Peripheral blood smear
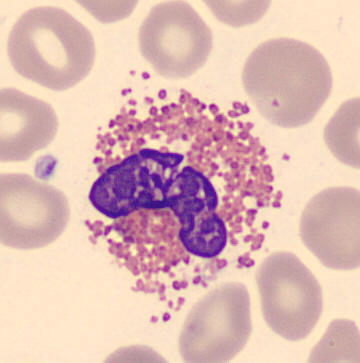

Showing an eosinophil.